May-Grünwald-Giemsa/Pappenheim stain; bone marrow smear.
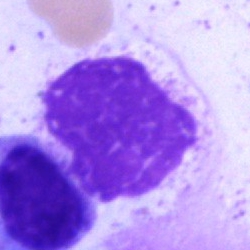
Artifact.